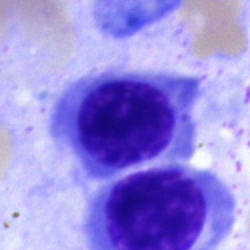

Impression — nucleated red blood cell.